400×400 px. Romanowsky-stained. Peripheral blood film: 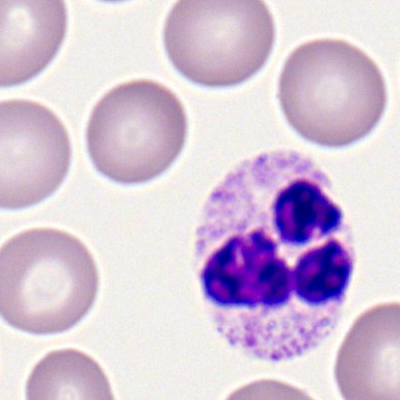

Cell: neutrophil (segmented).